Bone marrow aspirate smear
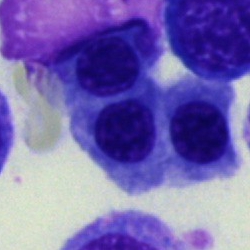 Showing an erythroblast.